Bone marrow aspirate smear.
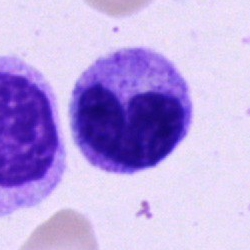The cell is band-form neutrophil.